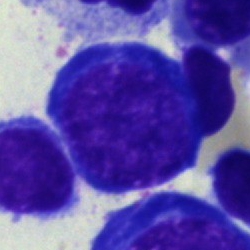

Morphology consistent with a proerythroblast.